Bone marrow smear. Field centered on one cell
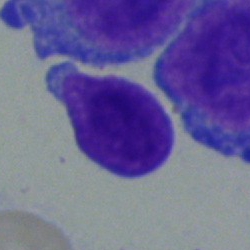Q: What is shown here?
A: A lymphocyte.